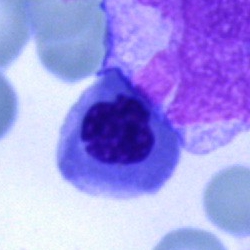

Bone marrow smear showing an erythroblast.